Bone marrow aspirate smear.
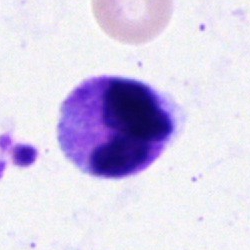
Cell at the center identified as a segmented neutrophil.